May-Grünwald-Giemsa stain; bone marrow aspirate smear:
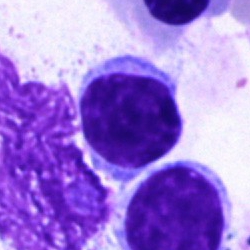 A lymphocyte.